Bone marrow aspirate smear · 40× objective, oil immersion:
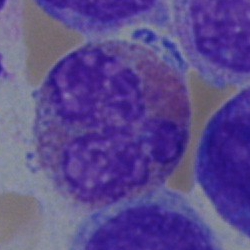Eosinophil.